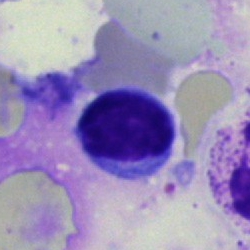

Bone marrow smear showing a lymphocyte.